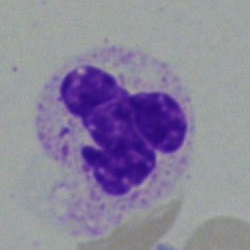

Specimen: bone marrow aspirate smear.
Morphological class: segmented neutrophil.
Lineage: myeloid.